Bone marrow aspirate smear.
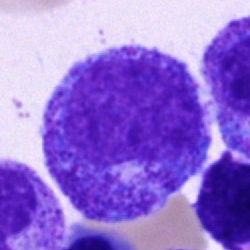A progranulocyte.